Bone marrow smear:
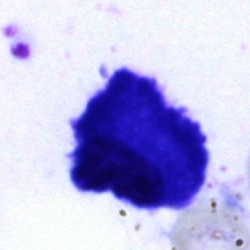
Specimen: bone marrow aspirate smear.
Cell: plasma cell.